Bone marrow aspirate smear:
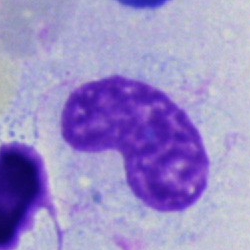 This is a band-form neutrophil.